Bone marrow smear.
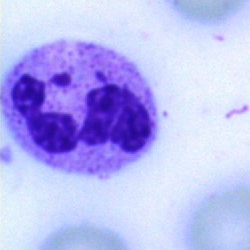 Morphological class = segmented neutrophil.